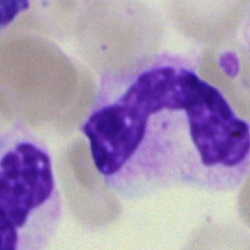 Q: Identify the cell.
A: It is a polymorphonuclear neutrophil.